Bone marrow smear · field centered on one cell: 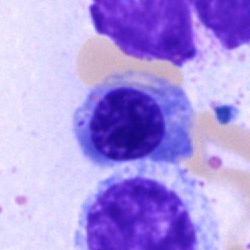{"cell_type": "normoblast", "lineage": "erythroid"}